Peripheral blood smear · Romanowsky stain · field centered on one cell — 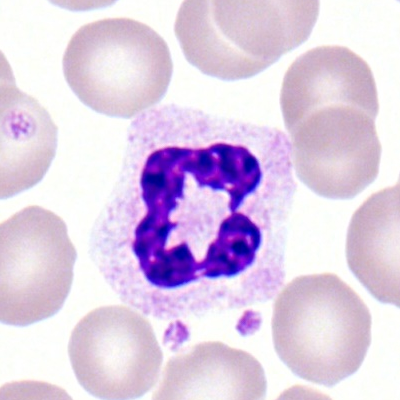

This is a segmented neutrophil.